Cropped around one cell · bone marrow aspirate smear.
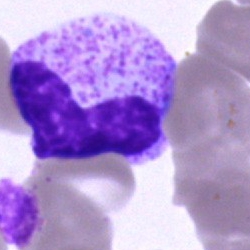
Morphological class = band neutrophil.